Bone marrow aspirate smear
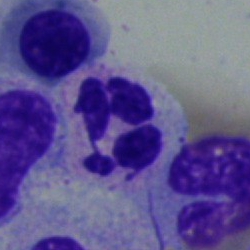
Cell: segmented neutrophil.